Bone marrow smear — 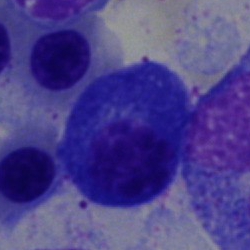
Morphology → plasmacyte.